May-Grünwald-Giemsa/Pappenheim stain. Bone marrow aspirate smear: 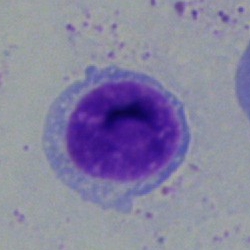
Lymphocyte.